MGG-stained · bone marrow aspirate smear.
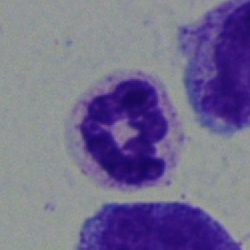
Specimen: bone marrow aspirate smear.
Morphological class: neutrophil (segmented).